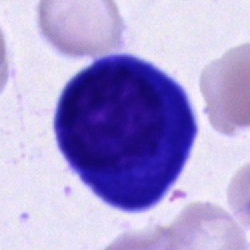 Impression → plasma cell.